Bone marrow aspirate smear; May-Grünwald-Giemsa/Pappenheim stain: 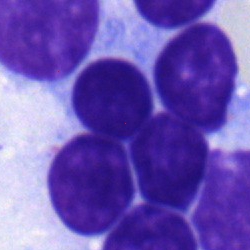Cell type: erythroblast.